Bone marrow smear — 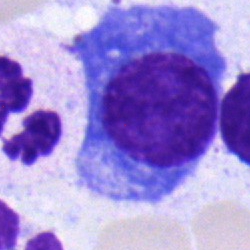Cell type — plasma cell.